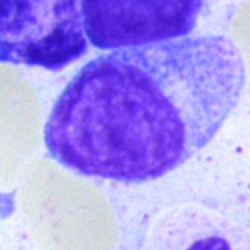Myelocyte.